Image size 250×250. Bone marrow aspirate smear:
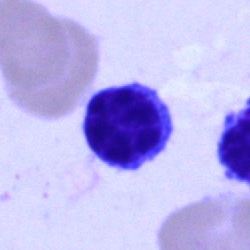
Cell at the center identified as a lymphocyte.